Peripheral blood film. 100× objective, oil immersion — 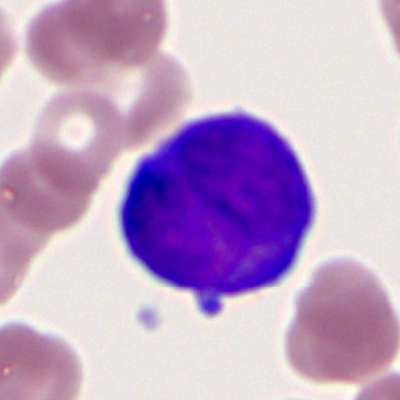

The morphological class is myeloid blast.